Bone marrow smear; image size 250×250
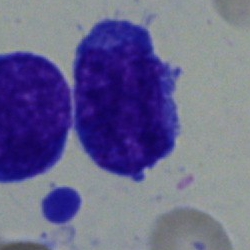

Cell at the center identified as a blast.